May-Grünwald-Giemsa stain. Single-cell crop. Bone marrow smear.
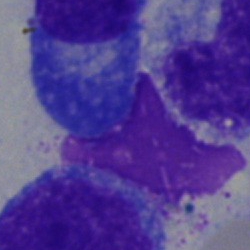

Specimen: bone marrow aspirate smear.
Cell: plasmacyte.